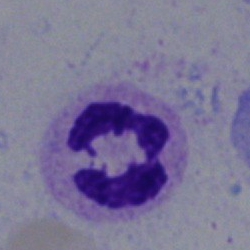
Cell at the center identified as a polymorphonuclear neutrophil.